Bone marrow smear — 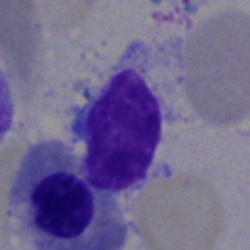
Q: What is shown here?
A: Artefact.